Bone marrow smear · brightfield, 40× oil-immersion objective · image size 250×250 — 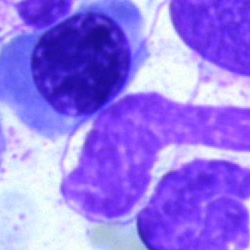 A nucleated red cell.